Bone marrow smear
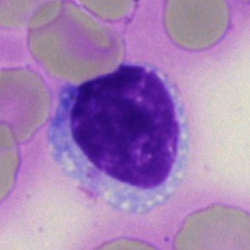 Morphological class = lymphocyte.